Bone marrow smear.
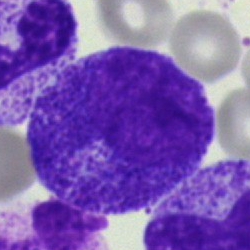
Q: What cell is this?
A: Progranulocyte.